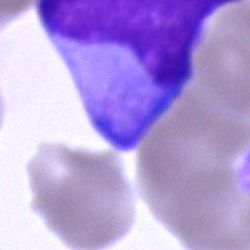Single-cell crop from a bone marrow smear: blast cell.